Bone marrow aspirate smear
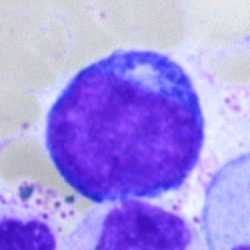
Pronormoblast.